Brightfield, 40× oil-immersion objective; bone marrow aspirate smear:
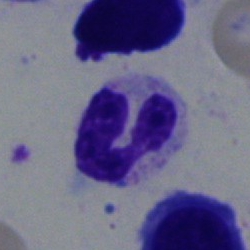

Cell — segmented neutrophil.